Bone marrow smear — 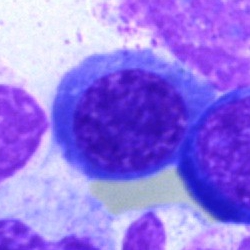Cell at the center identified as a normoblast.